Peripheral blood film
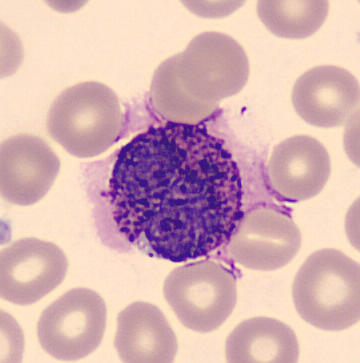 The cell type is basophilic granulocyte.